Bone marrow aspirate smear; 40× objective, oil immersion
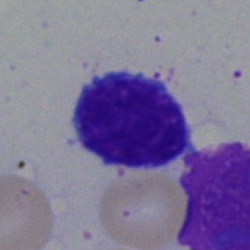

Cell type: lymphocyte.